Bone marrow aspirate smear:
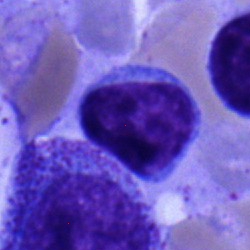 Cell type — lymphocyte.